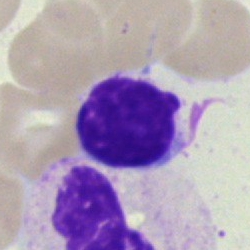
The cell shown is an artefact.